Bone marrow aspirate smear
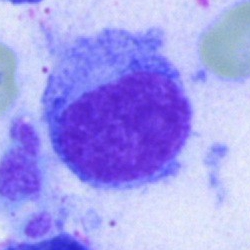

A hairy cell.